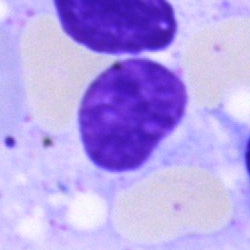Q: What is shown here?
A: An artefact.